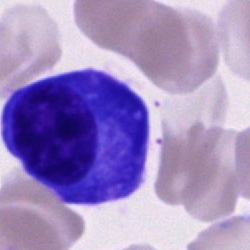

Cell — plasmacyte.